Bone marrow aspirate smear.
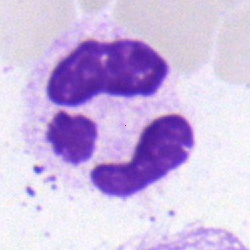 Morphology consistent with a polymorphonuclear neutrophil.